Brightfield microscopy, 40× oil immersion · field centered on one cell · bone marrow smear — 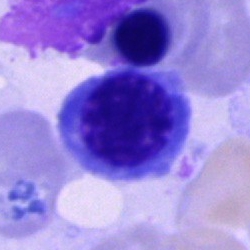
Morphology → normoblast.